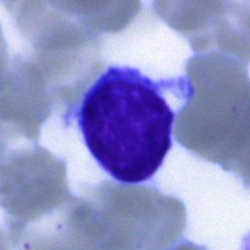 Q: Which cell type is shown here?
A: Lymphocyte.